Bone marrow smear:
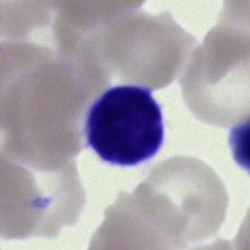This is a lymphocyte.